Cropped around one cell. Bone marrow smear:
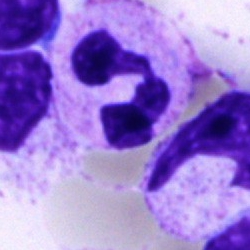This is a segmented neutrophil.